Bone marrow smear. 40× objective, oil immersion: 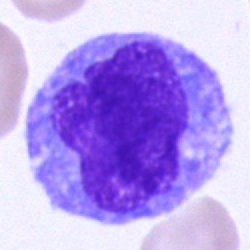 Specimen: bone marrow aspirate smear.
Morphological class: monocyte.